Peripheral blood smear; Romanowsky-type stain
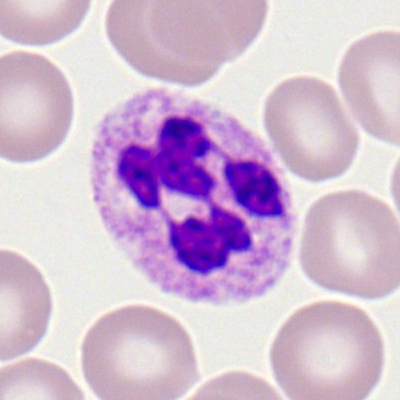

The cell shown is a polymorphonuclear neutrophil.